40× oil immersion · bone marrow smear — 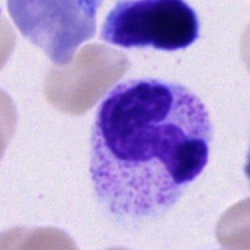 The cell shown is a polymorphonuclear neutrophil.